Bone marrow smear — 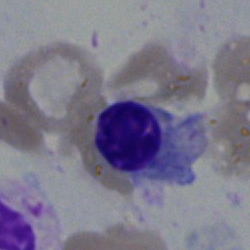 Q: What is shown here?
A: Normoblast.